Bone marrow smear — 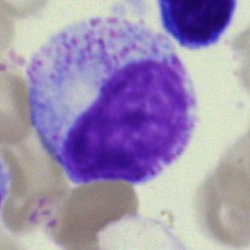

Specimen: bone marrow smear.
Cell: myelocyte.
Lineage: myeloid.